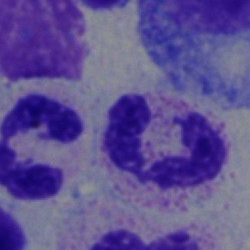Cell type — neutrophil (segmented).